May-Grünwald-Giemsa stain · bone marrow aspirate smear — 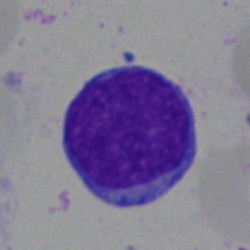
Q: What is shown here?
A: Lymphocyte.